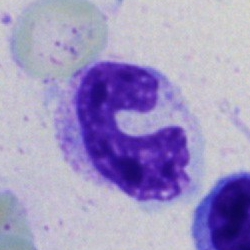 Bone marrow smear showing a neutrophil (band).